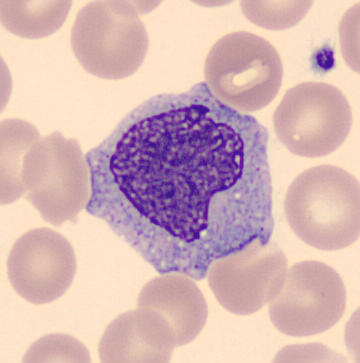

Impression — monocyte. Acquisition: MGG stain. Peripheral blood film. Single-cell crop.